Bone marrow smear — 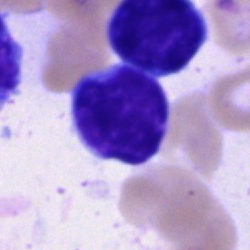 Specimen: bone marrow smear.
Classification: lymphocyte.